Field centered on one cell. May Grünwald-Giemsa stain. Peripheral blood film:
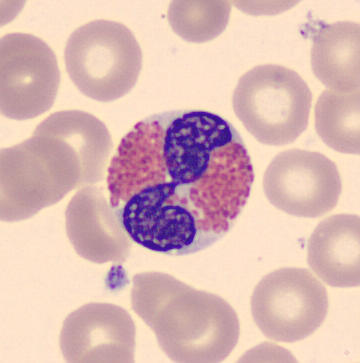Eosinophil.